Bone marrow smear
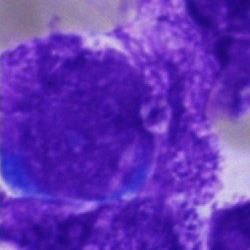

The classification is artefact.